250×250 · bone marrow smear.
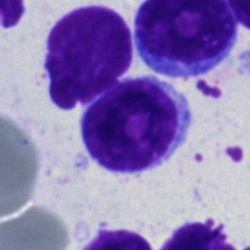
Specimen: bone marrow smear.
Morphological class: lymphocyte.
Lineage: lymphoid.